Bone marrow aspirate smear · cropped around one cell: 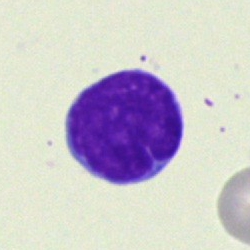
The cell shown is a lymphocyte.